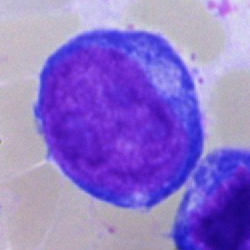

Impression → proerythroblast.